Bone marrow smear
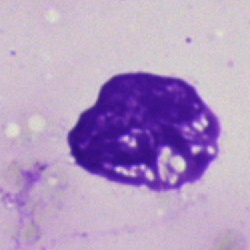 An artifact.